Bone marrow aspirate smear: 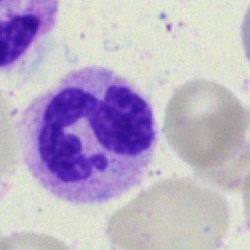 Q: What cell is this?
A: A polymorphonuclear neutrophil.